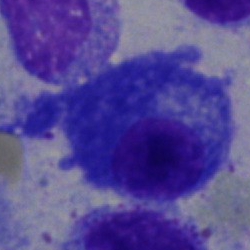 Showing a plasma cell.